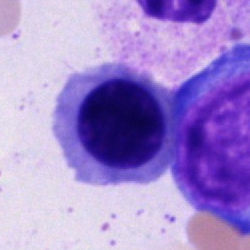The cell type is normoblast.